Bone marrow aspirate smear
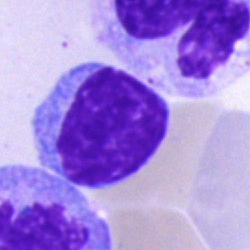 Cell at the center identified as a lymphocyte.